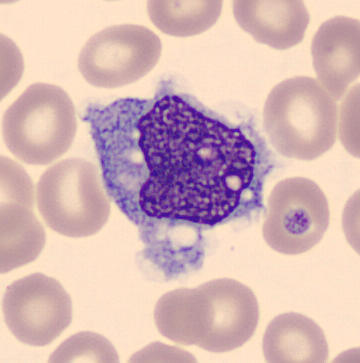 Image: Peripheral blood film. Single-cell crop.
The cell is monocyte.